Bone marrow smear. 40× objective, oil immersion.
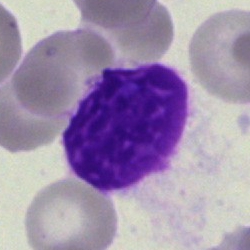 Q: What is shown here?
A: This is an artefact.